40× oil immersion. Bone marrow smear. Cropped around one cell: 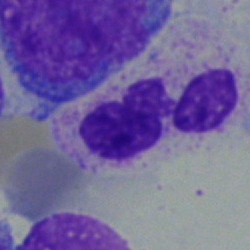

Morphological class: polymorphonuclear neutrophil.